Bone marrow smear:
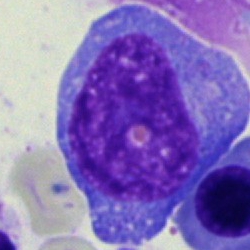
Impression — plasma cell.